MGG-stained · 40× objective, oil immersion · bone marrow aspirate smear — 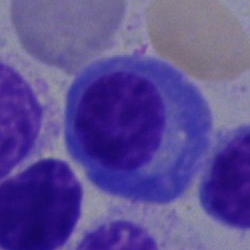 Specimen: bone marrow smear.
Morphological class: plasma cell.
Lineage: lymphoid.